360×363; peripheral blood smear; CellaVision DM96 — 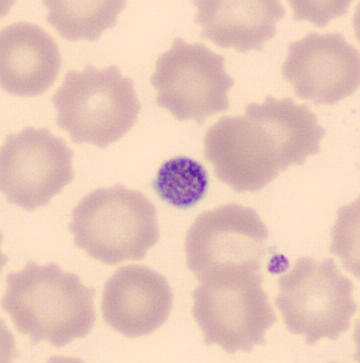 Morphology consistent with a platelet (thrombocyte).